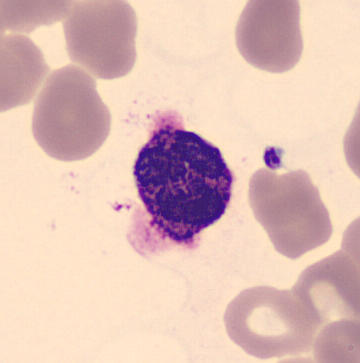

A basophilic granulocyte on a peripheral blood smear.